Image size 250×250 · bone marrow smear — 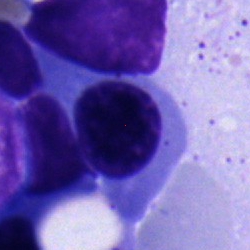
Impression — erythroblast.